250 by 250 pixels; bone marrow smear.
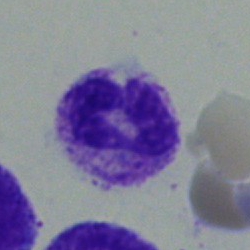 Neutrophil (segmented).